250×250; MGG-stained; bone marrow aspirate smear
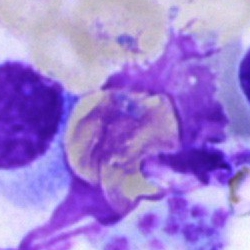 Specimen: bone marrow smear.
Cell type: artifact.